Bone marrow smear.
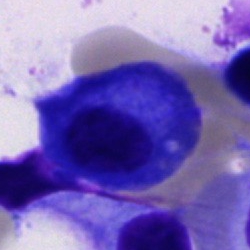 The cell type is plasmacyte.